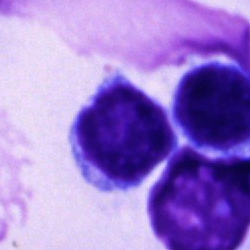
Lymphocyte.